Bone marrow smear:
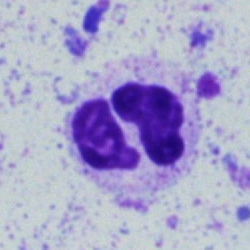 Q: What type of cell is this?
A: A segmented neutrophil.